Bone marrow aspirate smear
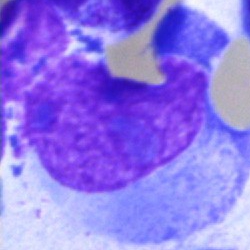

The cell is artifact.